May-Grünwald-Giemsa/Pappenheim stain · bone marrow smear.
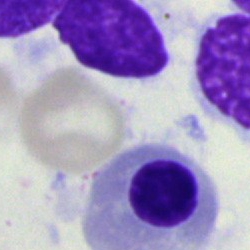Morphological class = erythroblast.